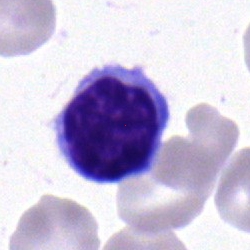 Q: What is the morphological classification of this cell?
A: It is a monocyte.